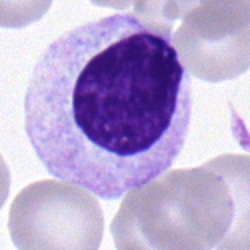Morphological class: myelocyte.